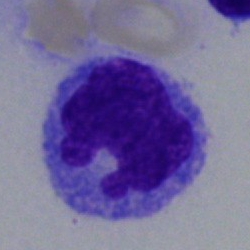
Bone marrow aspirate smear, cell at the center — blast.